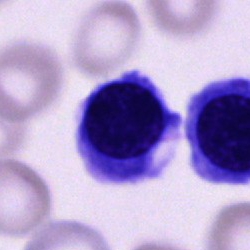
{"cell_type": "unidentifiable cell"}